Image size 250×250. Brightfield, 40× oil-immersion objective. Bone marrow smear: 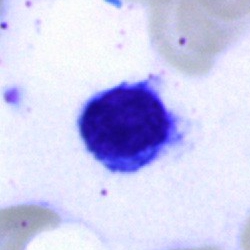

{"cell_type": "lymphocyte"}